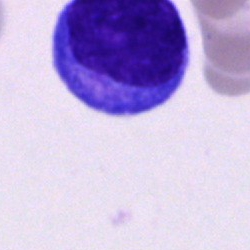 Cell type — progranulocyte.